Bone marrow smear — 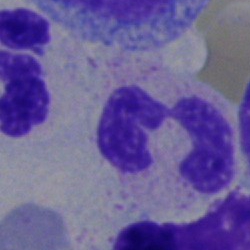Morphology consistent with a segmented neutrophil.